Romanowsky stain. Peripheral blood smear. 400×400:
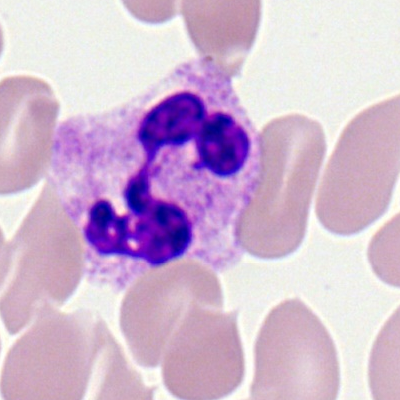The cell is polymorphonuclear neutrophil.